250×250 px. Bone marrow smear
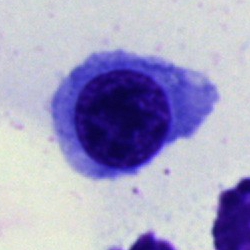 Q: What is shown here?
A: Nucleated red cell.